Bone marrow aspirate smear · image size 250×250.
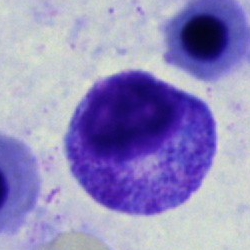 Classification — myelocyte.